Bone marrow smear; 40× objective, oil immersion — 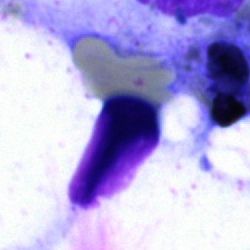Morphology — artefact.